Bone marrow aspirate smear:
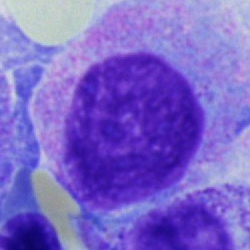Q: What is shown here?
A: This is a promyelocyte.